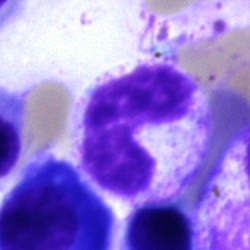Cell — neutrophil (band).